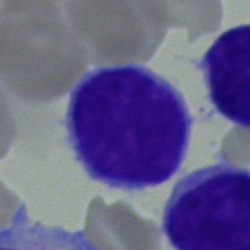Q: What is the morphological classification of this cell?
A: Lymphocyte.